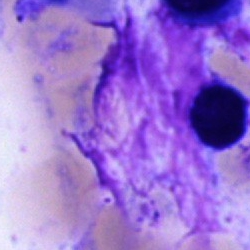 The classification is artefact.